250×250; bone marrow aspirate smear: 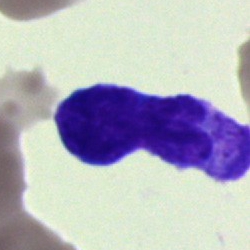 Classification: blast cell.